Bone marrow aspirate smear · field centered on one cell:
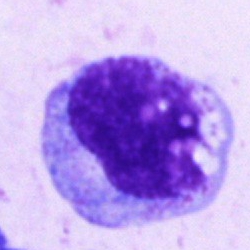

Monocyte.